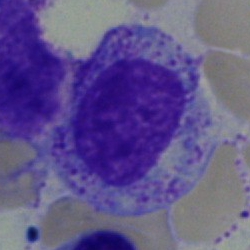

Bone marrow smear showing a myelocyte.